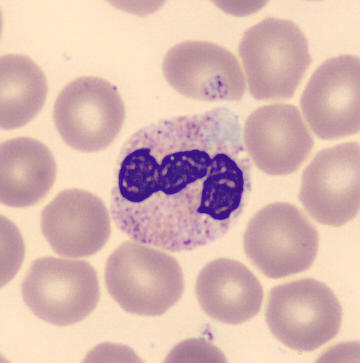Morphology — segmented neutrophil.